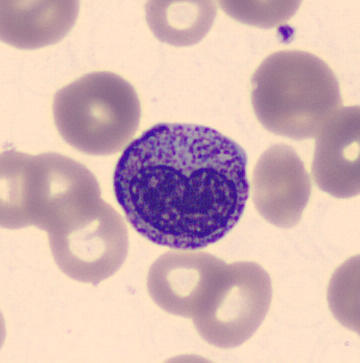 Classification: myelocyte.